Bone marrow aspirate smear: 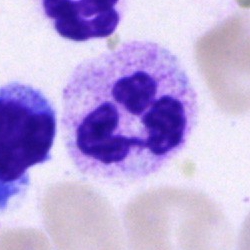
This is a polymorphonuclear neutrophil.